Bone marrow smear
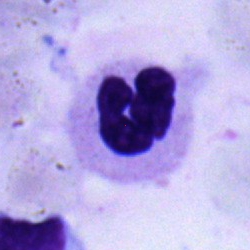
Morphological class — neutrophil (segmented).